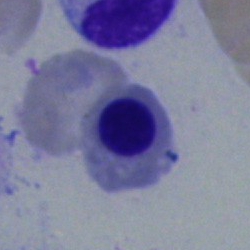
Q: What is the morphological classification of this cell?
A: Erythroblast.